Bone marrow smear — 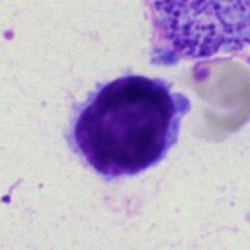
Cell — lymphocyte.